Bone marrow smear; MGG-stained.
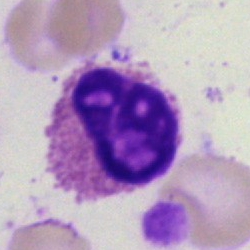 Q: What cell is this?
A: Eosinophil.